250×250 px; bone marrow aspirate smear; cropped around one cell:
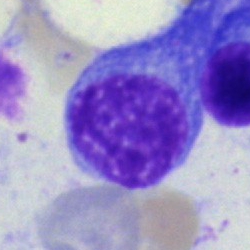

A plasma cell.